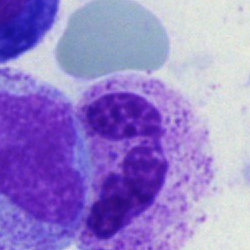
Specimen: bone marrow smear.
Cell: polymorphonuclear neutrophil.
Lineage: myeloid.